Bone marrow aspirate smear. Brightfield microscopy, 40× oil immersion. May-Grünwald-Giemsa stain
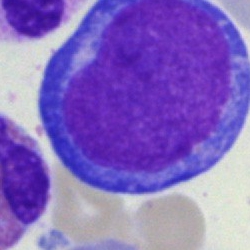 Classification: proerythroblast.